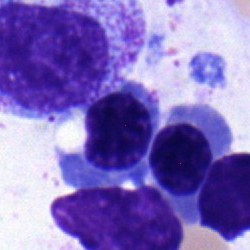 {"cell_type": "nucleated red cell", "lineage": "erythroid"}